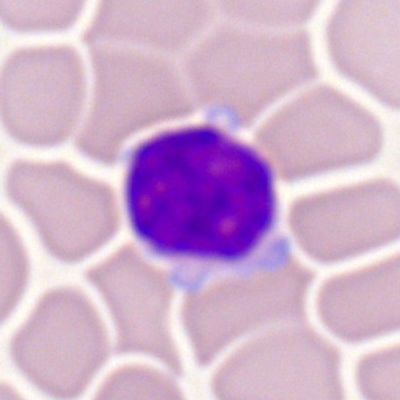

Morphology consistent with a lymphocyte.